Bone marrow smear; MGG-stained: 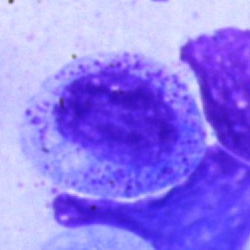 Cell: myelocyte.